MGG-stained · 40× objective, oil immersion · bone marrow aspirate smear.
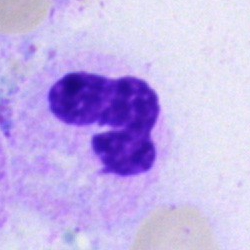
Showing a segmented neutrophil.